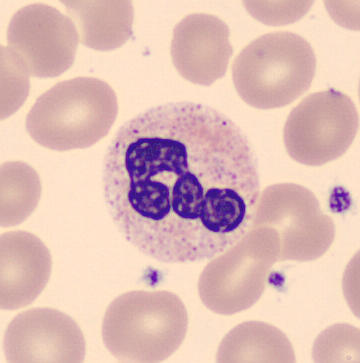

Showing a polymorphonuclear neutrophil. Acquisition: May Grünwald-Giemsa stain · 360×363 px · peripheral blood smear.